Bone marrow aspirate smear:
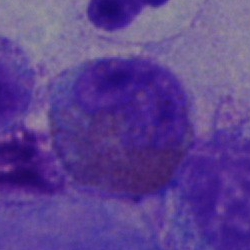Impression — eosinophilic granulocyte.